250×250 px. Bone marrow smear — 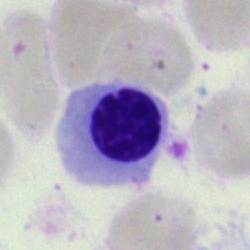

A normoblast.